Bone marrow aspirate smear · cell of interest centered in the field
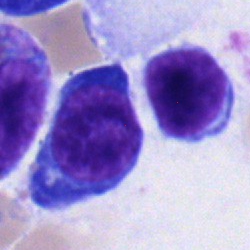 Normoblast.